May-Grünwald-Giemsa stain. 40× objective, oil immersion. Bone marrow smear.
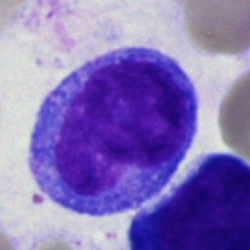
Specimen: bone marrow smear.
Cell type: progranulocyte.
Lineage: myeloid.